Bone marrow smear
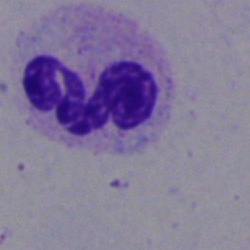 Morphology → segmented neutrophil.